Bone marrow aspirate smear; May-Grünwald-Giemsa stain
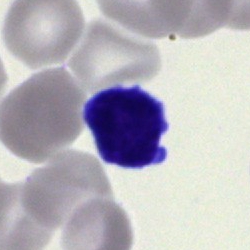
Cell type: lymphocyte.